40× oil immersion · bone marrow smear
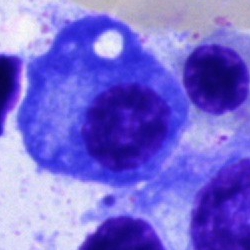Q: Which cell type is shown here?
A: This is a plasmacyte.